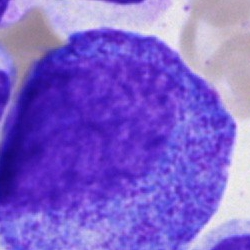

A promyelocyte on a bone marrow smear.